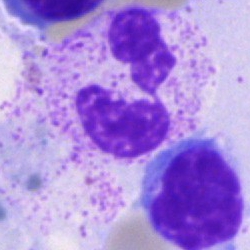 A neutrophil (segmented).